Brightfield, 40× oil-immersion objective · 250×250 · bone marrow aspirate smear:
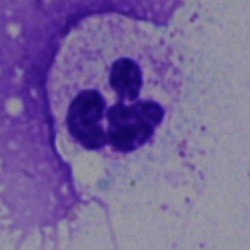 A polymorphonuclear neutrophil.